40× oil immersion; bone marrow aspirate smear.
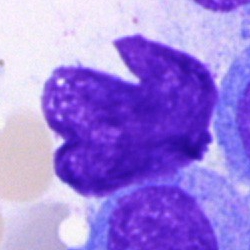Classification = artifact.